Bone marrow aspirate smear. Image size 250×250
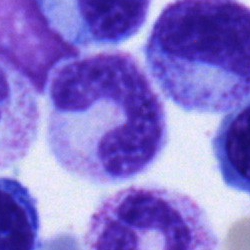Cell at the center identified as a neutrophil (band).